Bone marrow smear
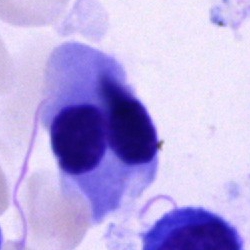

Impression — normoblast.